Bone marrow aspirate smear.
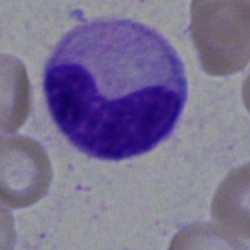
Band-form neutrophil.